Bone marrow aspirate smear: 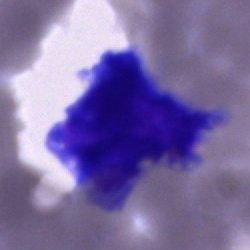 Cell at the center identified as a blast.